Peripheral blood film.
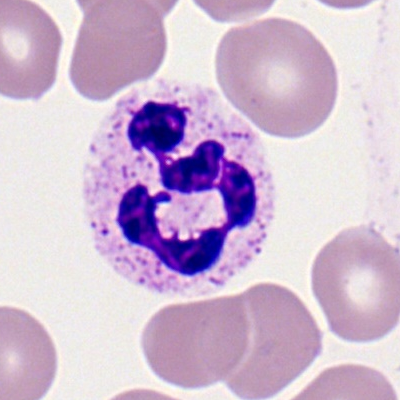

Classification = neutrophil (segmented).